Bone marrow smear; field centered on one cell — 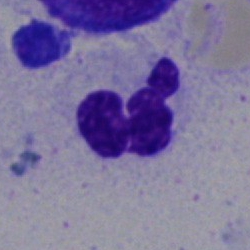 Q: What type of cell is this?
A: Neutrophil (segmented).